Bone marrow aspirate smear:
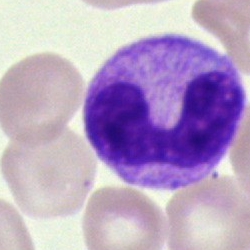
Showing a band-form neutrophil.